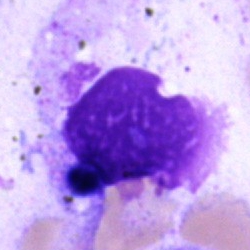 Artefact.